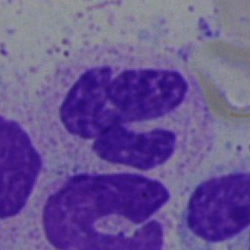
Specimen: bone marrow aspirate smear.
Classification: neutrophil (segmented).